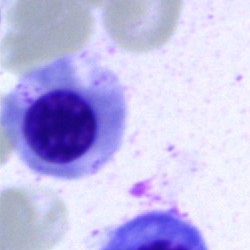Specimen: bone marrow aspirate smear.
Classification: erythroblast.
Lineage: erythroid.